May-Grünwald-Giemsa stain. 250×250 px. Bone marrow smear.
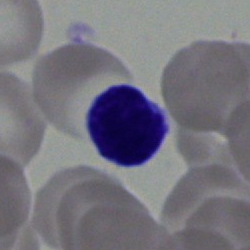

Classification = lymphocyte.